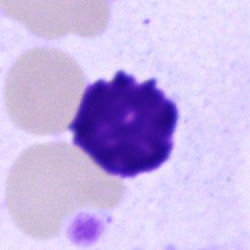
Specimen: bone marrow aspirate smear.
Classification: artifact.